Bone marrow aspirate smear.
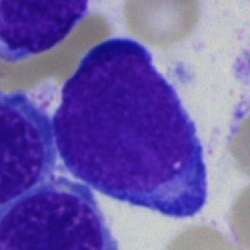
Proerythroblast.